MGG-stained. Peripheral blood film. CellaVision DM96 digital cell image.
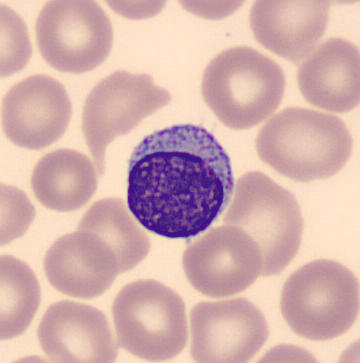 Impression — lymphocyte.